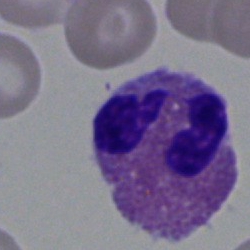Morphological class — eosinophil.